Brightfield, 40× oil-immersion objective. Cell of interest centered in the field. Bone marrow aspirate smear: 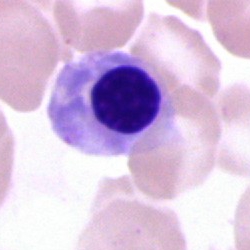
Q: What type of cell is this?
A: This is a nucleated red cell.